Field centered on one cell · bone marrow smear · May-Grünwald-Giemsa/Pappenheim stain.
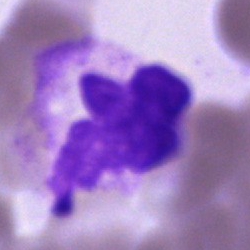 A polymorphonuclear neutrophil.